Bone marrow smear.
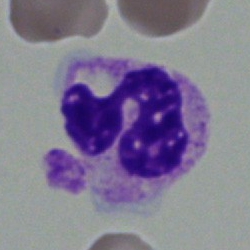

Q: What is the morphological classification of this cell?
A: It is a segmented neutrophil.